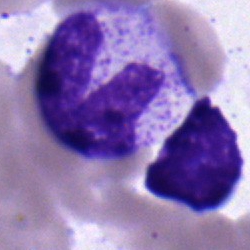

The cell shown is a segmented neutrophil.